Bone marrow smear: 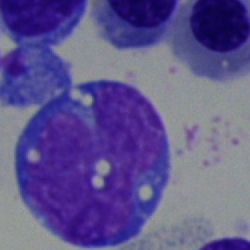Q: What cell is this?
A: It is a blast.